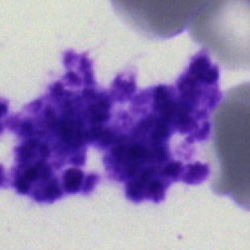
Cell type: artifact.